Pappenheim-stained · bone marrow smear · 40× oil immersion — 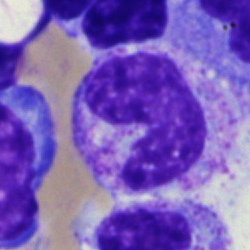

Morphology → band neutrophil.